Bone marrow aspirate smear:
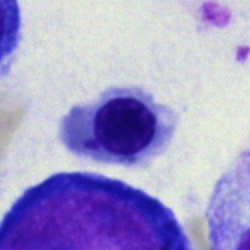
Morphological class — erythroblast.